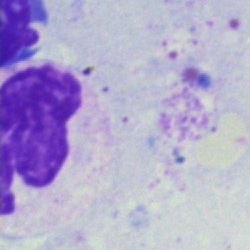

Morphological class = artefact.